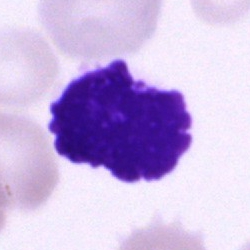Showing an artefact.